Bone marrow aspirate smear:
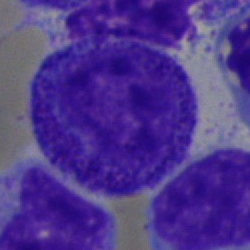
Cell = progranulocyte.